Bone marrow aspirate smear:
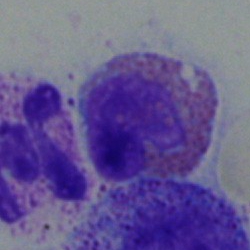
An eosinophilic granulocyte.